Bone marrow aspirate smear.
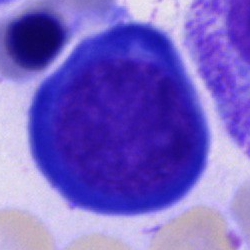

A pronormoblast.